Brightfield microscopy, 40× oil immersion; bone marrow aspirate smear.
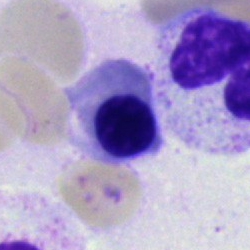Showing a nucleated red cell.